Cropped around one cell; bone marrow smear:
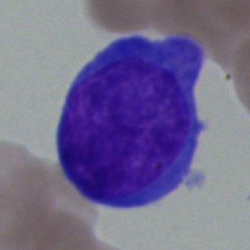

Specimen: bone marrow aspirate smear.
Cell type: blast.